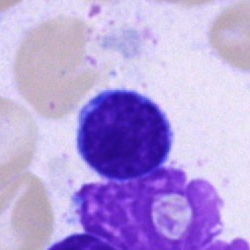Q: Identify the cell.
A: This is a lymphocyte.